Bone marrow smear: 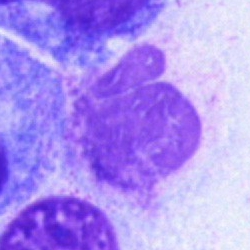
This is an artefact.